Bone marrow aspirate smear · 40× objective, oil immersion.
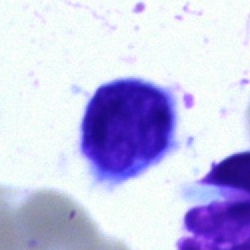

Specimen: bone marrow smear.
Cell type: lymphocyte.
Lineage: lymphoid.